Bone marrow smear: 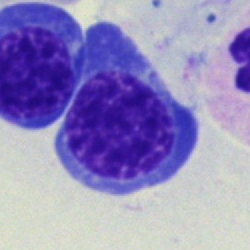
Cell at the center identified as a normoblast.